Bone marrow aspirate smear: 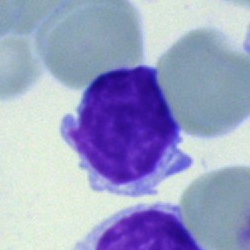

Specimen: bone marrow smear.
Cell type: lymphocyte.
Lineage: lymphoid.